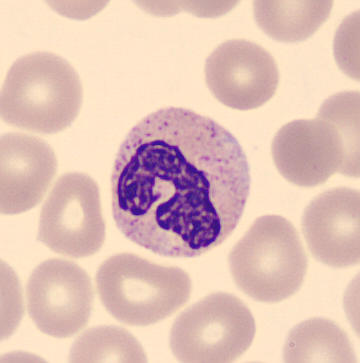 Specimen: peripheral blood smear.
Cell type: band neutrophil.
Lineage: myeloid. MGG stain.